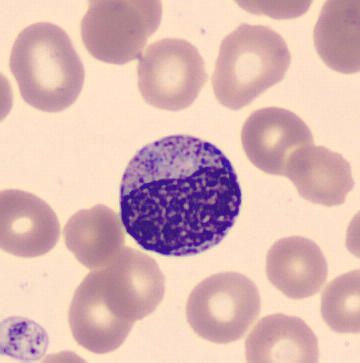
Preparation: Peripheral blood film.

A metamyelocyte.